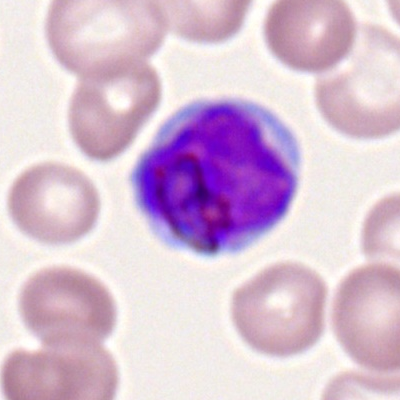Q: What type of cell is this?
A: A typical lymphocyte.